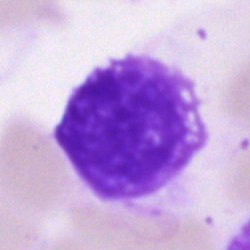 Morphological class: artifact.